Bone marrow aspirate smear · cell of interest centered in the field.
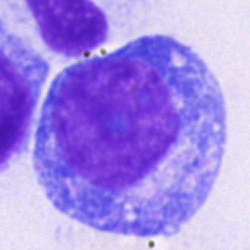

The classification is progranulocyte.